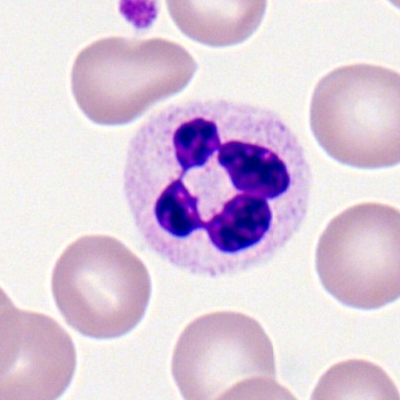

Specimen: peripheral blood film.
Classification: segmented neutrophil.
Lineage: myeloid.